May-Grünwald-Giemsa/Pappenheim stain; bone marrow aspirate smear: 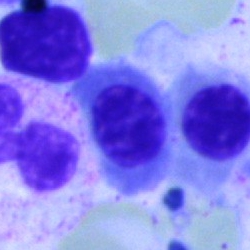This is a nucleated red cell.